Bone marrow aspirate smear
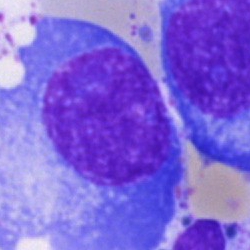
Q: What is shown here?
A: This is a plasma cell.